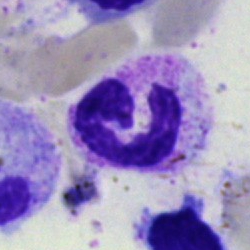Cell type — segmented neutrophil.